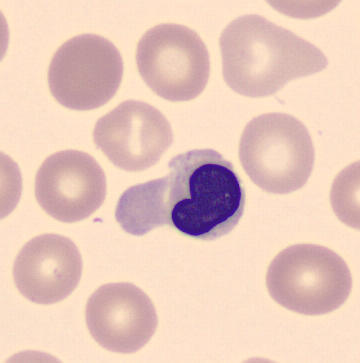
Peripheral blood film.

Morphological class — nucleated red cell.